Bone marrow aspirate smear: 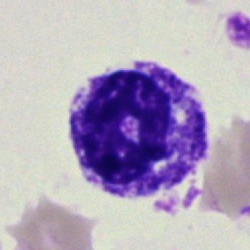The cell shown is a neutrophil (segmented).